Bone marrow aspirate smear — 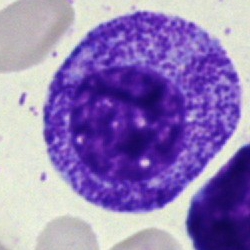

Specimen: bone marrow aspirate smear.
Classification: promyelocyte.